Cell of interest centered in the field; bone marrow smear: 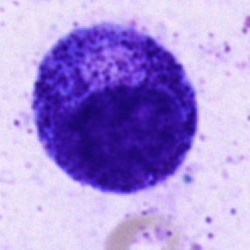

Cell type = promyelocyte.